Bone marrow aspirate smear. Cropped around one cell — 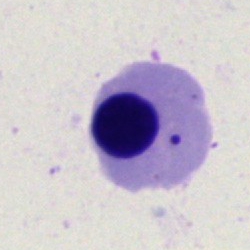

Specimen: bone marrow smear.
Morphological class: nucleated red cell.
Lineage: erythroid.